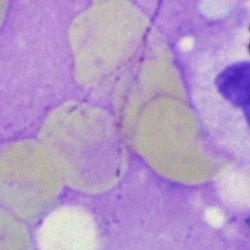
Morphology consistent with an artifact.